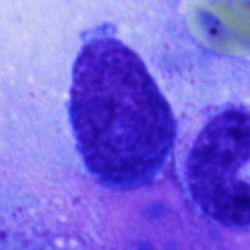
Cell type: blast.